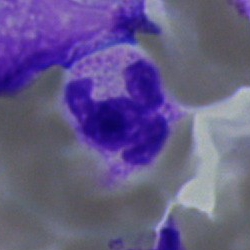

Neutrophil (segmented).